Image size 250×250. Bone marrow aspirate smear — 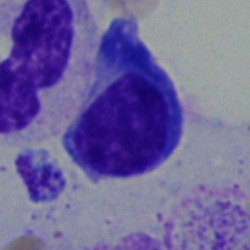

Morphology — plasma cell.